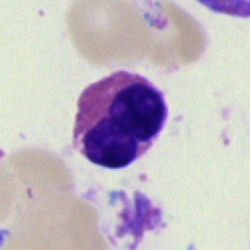Bone marrow smear showing an eosinophilic granulocyte.